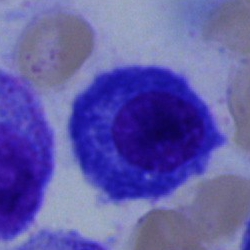 Impression → plasmacyte.